Bone marrow aspirate smear:
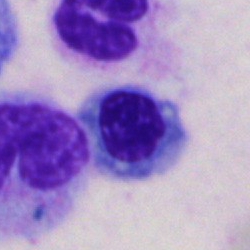
Morphological class — nucleated red blood cell.